Bone marrow aspirate smear; single-cell crop
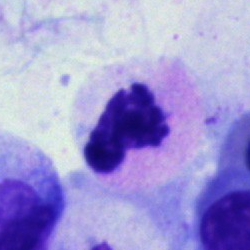

Specimen: bone marrow aspirate smear.
Cell: neutrophil (segmented).
Lineage: myeloid.